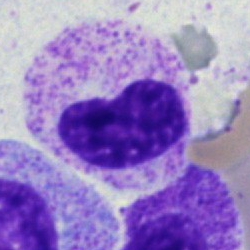

Cell — metamyelocyte.